Bone marrow aspirate smear — 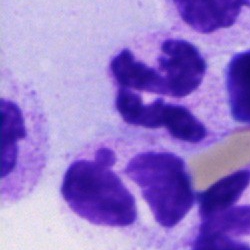Morphology → neutrophil (segmented).